Bone marrow smear — 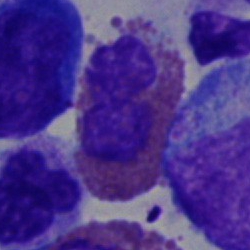 Q: What cell is this?
A: It is an eosinophil.